Bone marrow smear
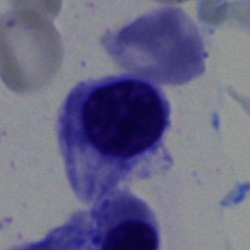

Morphological class — nucleated red cell.